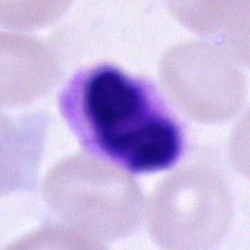

{"cell_type": "neutrophil (segmented)", "lineage": "myeloid"}